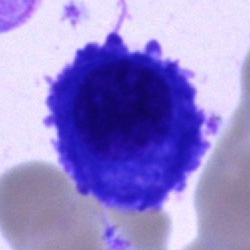Morphological class — plasma cell.